Bone marrow aspirate smear; cell of interest centered in the field.
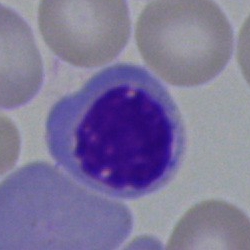 Specimen: bone marrow smear.
Morphological class: nucleated red blood cell.
Lineage: erythroid.